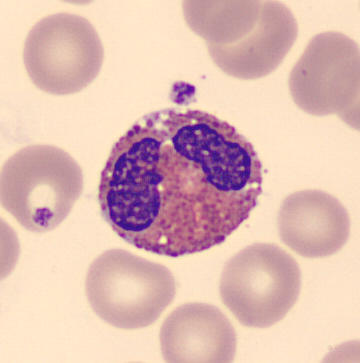

Q: What type of cell is this?
A: This is an eosinophil.